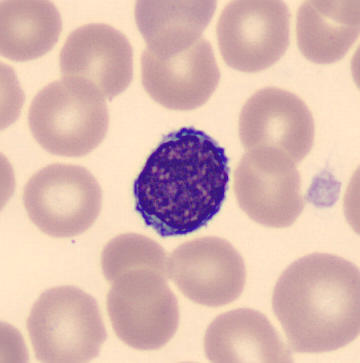

Peripheral blood smear · 360×363 px · CellaVision DM96. Morphology — lymphocyte.